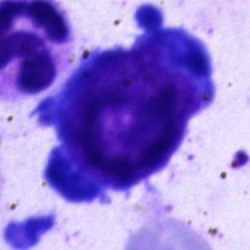Specimen: bone marrow aspirate smear.
Cell type: pronormoblast.